40× oil immersion; bone marrow aspirate smear:
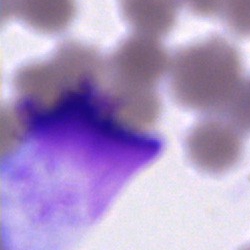An artifact.